Image size 250×250 · bone marrow aspirate smear · cropped around one cell.
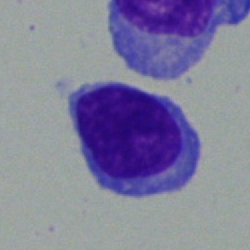

Cell type = lymphocyte.